Bone marrow aspirate smear — 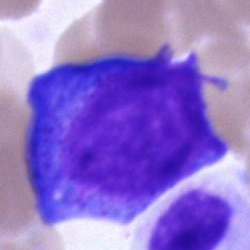Cell type: promyelocyte.